Bone marrow aspirate smear; cropped around one cell; image size 250×250
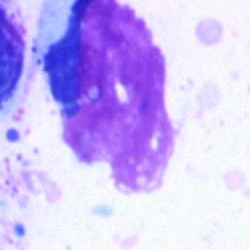 Morphological class — artefact.